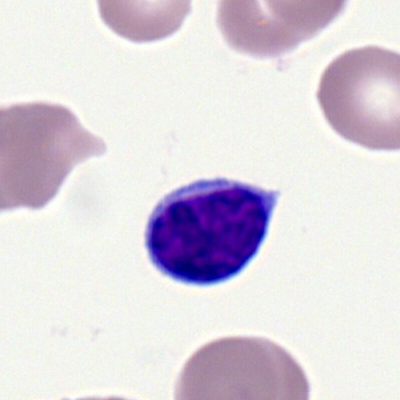 Specimen: peripheral blood film.
Cell: lymphocyte.